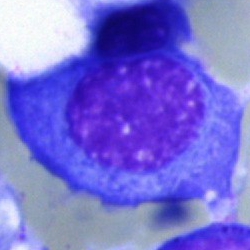

Specimen: bone marrow smear.
Cell: plasmacyte.
Lineage: lymphoid.